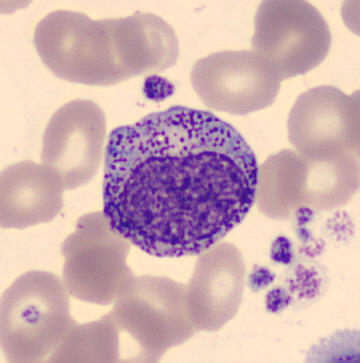 Morphological class — myelocyte.